Bone marrow aspirate smear — 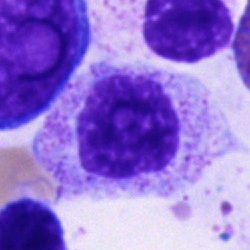Morphology — unidentifiable cell.